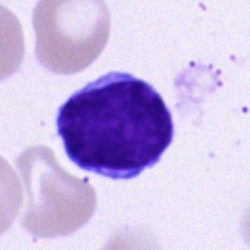 Cell at the center identified as a lymphocyte.